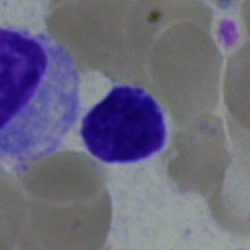Morphology → lymphocyte.